Bone marrow aspirate smear.
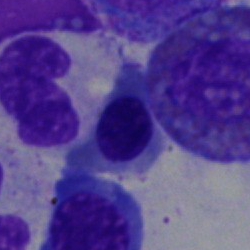
Q: What is shown here?
A: A normoblast.